Cell of interest centered in the field · bone marrow aspirate smear: 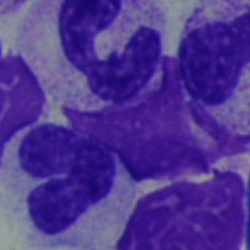
Specimen: bone marrow aspirate smear.
Cell: polymorphonuclear neutrophil.